Bone marrow aspirate smear.
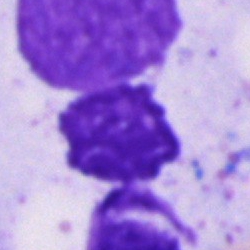
Specimen: bone marrow aspirate smear.
Cell type: artefact.